Bone marrow smear; cropped around one cell
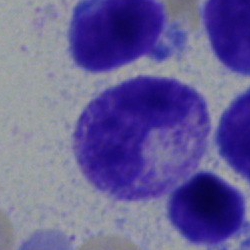This is a band neutrophil.